May-Grünwald-Giemsa stain; bone marrow aspirate smear; 250×250 px
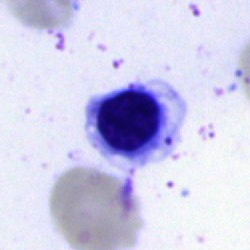

Morphology consistent with an erythroblast.